Bone marrow smear · 250 by 250 pixels.
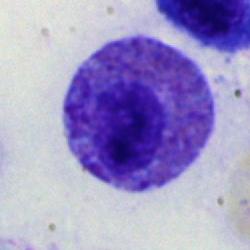Impression → eosinophilic granulocyte.